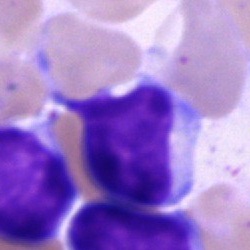Bone marrow aspirate smear, cell at the center — lymphocyte.